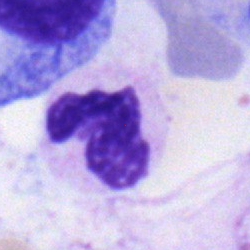 Morphology — nucleated red cell.